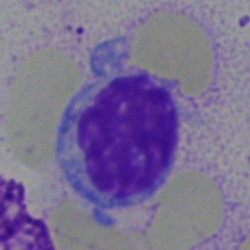 A lymphocyte.